Bone marrow aspirate smear · brightfield microscopy, 40× oil immersion — 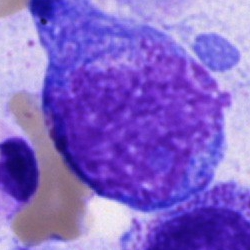Cell at the center identified as a promyelocyte.